Bone marrow aspirate smear — 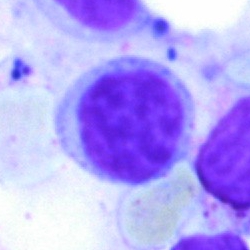

{"cell_type": "lymphocyte", "lineage": "lymphoid"}